Bone marrow aspirate smear.
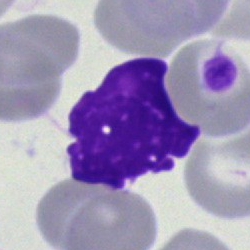Cell at the center identified as an artefact.